Cropped around one cell. Peripheral blood smear.
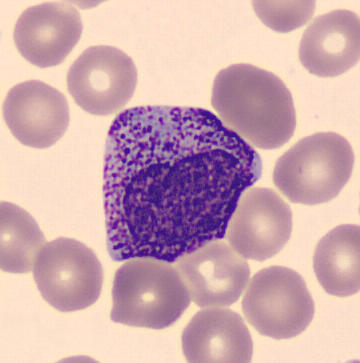 The cell shown is a promyelocyte.